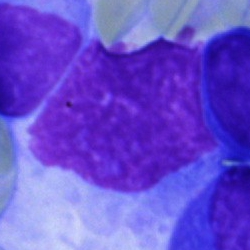

Cell type = artefact.